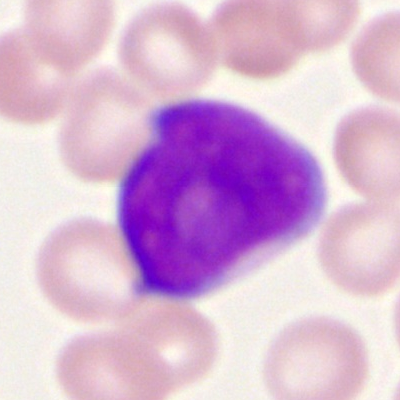

Showing a myeloblast.